Bone marrow aspirate smear.
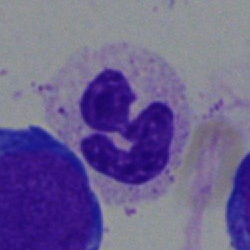
Showing a segmented neutrophil.